Bone marrow smear.
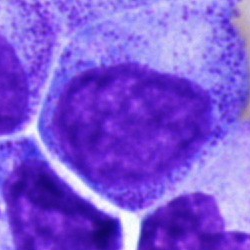Classification: progranulocyte.